Bone marrow aspirate smear.
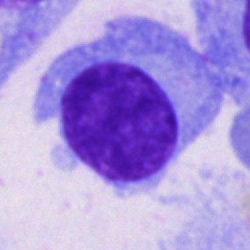 A plasma cell.